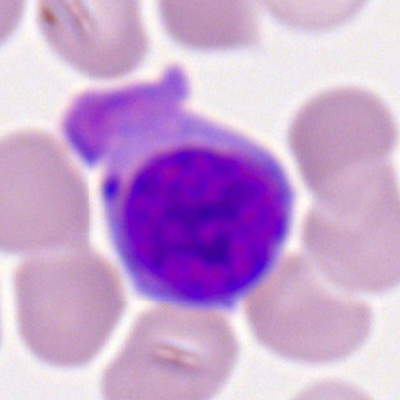
Specimen: peripheral blood smear.
Morphological class: myeloid blast.
Lineage: myeloid.